Peripheral blood film:
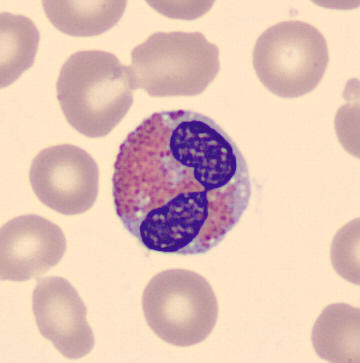 This is an eosinophilic granulocyte.